Pappenheim-stained; bone marrow aspirate smear:
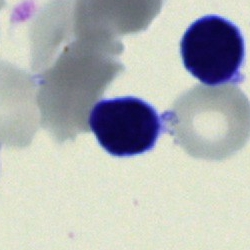 Morphological class = lymphocyte.